40× oil immersion. Bone marrow smear. MGG-stained
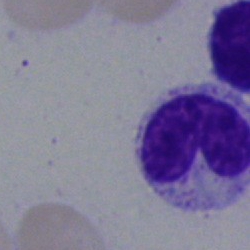 Q: What type of cell is this?
A: It is a band neutrophil.